Cropped around one cell; bone marrow smear
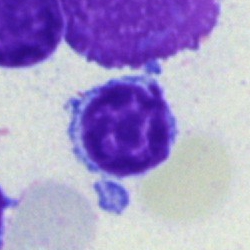

Cell type: lymphocyte.